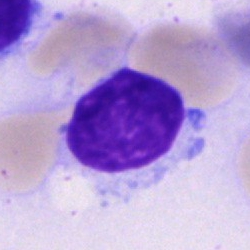
The cell is lymphocyte.